Brightfield, 40× oil-immersion objective · bone marrow smear
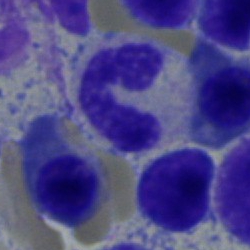 Classification: neutrophil (band).